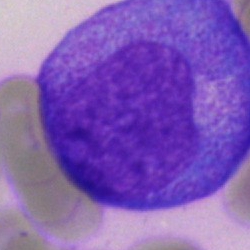
Impression → promyelocyte.